Bone marrow aspirate smear · 250×250 — 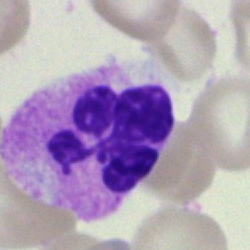

Showing a polymorphonuclear neutrophil.